Brightfield, 40× oil-immersion objective · bone marrow smear
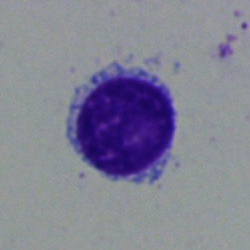

The morphological class is lymphocyte.